MGG-stained · bone marrow aspirate smear · brightfield microscopy, 40× oil immersion
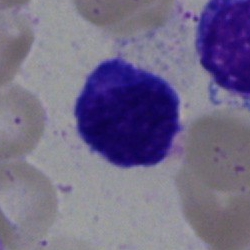Q: What is the morphological classification of this cell?
A: It is a lymphocyte.